Bone marrow smear
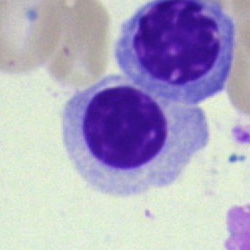 This is an erythroblast.